Bone marrow smear: 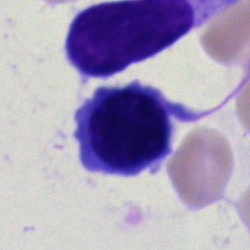 Q: What is shown here?
A: It is a normoblast.